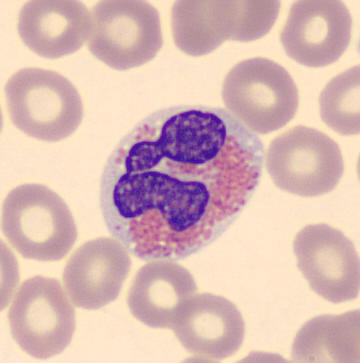
Classification — eosinophilic granulocyte.